Bone marrow smear
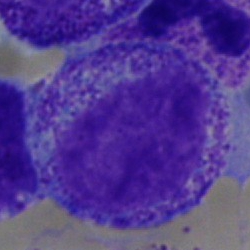

Morphological class — myelocyte.